Bone marrow smear · 40× objective, oil immersion · 250 by 250 pixels: 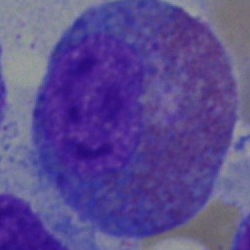Cell: eosinophil.